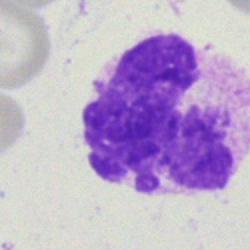
Q: What is shown here?
A: It is an artefact.